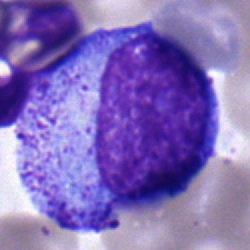

Morphology consistent with a progranulocyte.